Peripheral blood film
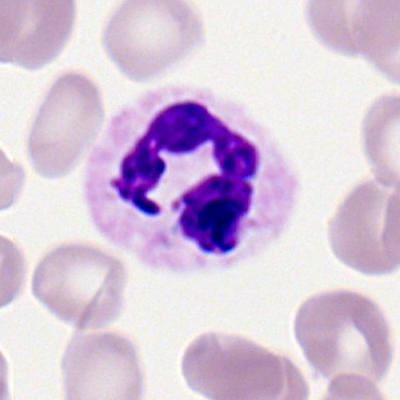

Specimen: peripheral blood film.
Morphological class: polymorphonuclear neutrophil.
Lineage: myeloid.